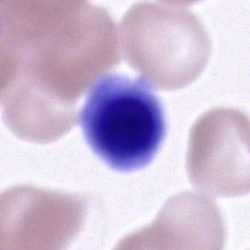

Bone marrow smear showing a normoblast.